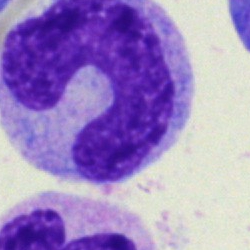Classification = monocyte.